Bone marrow smear; 250×250: 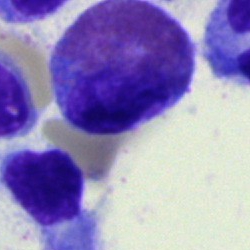
The cell shown is an eosinophil.